Bone marrow aspirate smear:
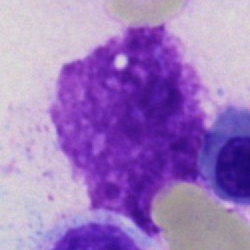Cell at the center identified as an artifact.